Bone marrow aspirate smear:
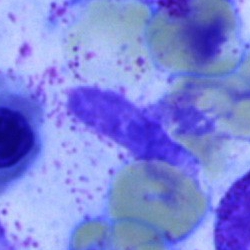 This is an artifact.